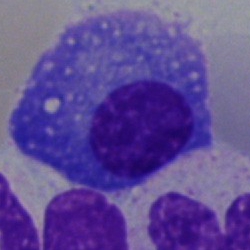 Q: Which cell type is shown here?
A: This is a plasma cell.